MGG-stained · bone marrow aspirate smear · field centered on one cell:
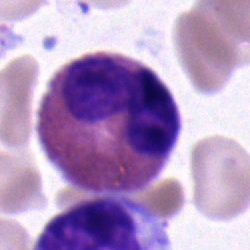
Q: What is the morphological classification of this cell?
A: It is an eosinophilic granulocyte.